Cell of interest centered in the field · bone marrow aspirate smear · May-Grünwald-Giemsa stain — 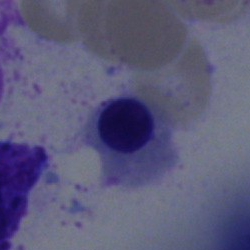
Nucleated red blood cell.